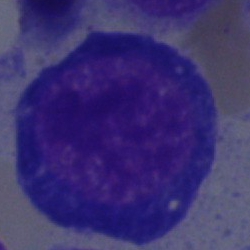

Q: Which cell type is shown here?
A: Pronormoblast.